Peripheral blood film · 360 by 363 pixels.
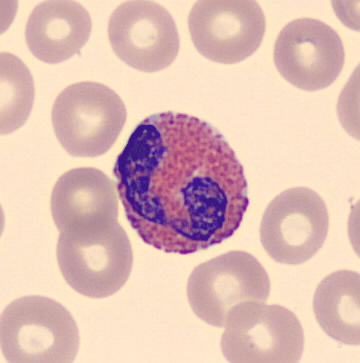
Q: What type of cell is this?
A: This is an eosinophilic granulocyte.